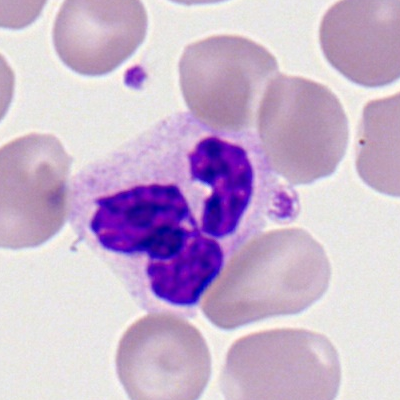
The morphological class is segmented neutrophil.